Bone marrow aspirate smear
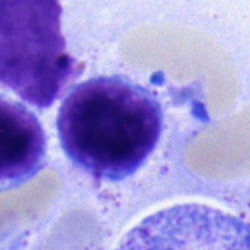

Q: What cell is this?
A: Lymphocyte.